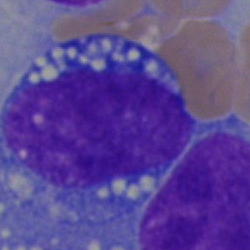

Morphological class: blast.